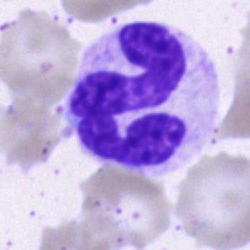

Bone marrow smear showing a polymorphonuclear neutrophil.